Bone marrow smear
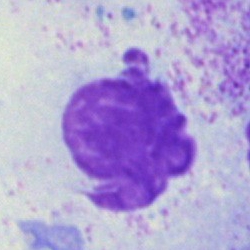 An artefact.